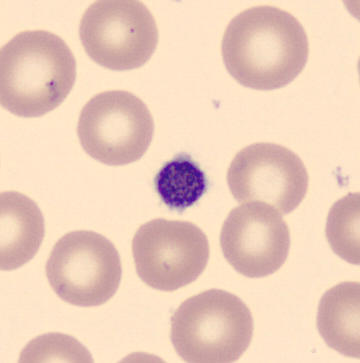

Platelet (thrombocyte).